Bone marrow aspirate smear. May-Grünwald-Giemsa stain.
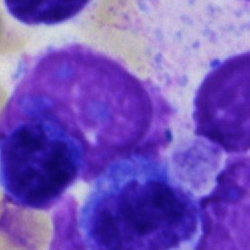 Q: What is shown here?
A: It is an artefact.